Bone marrow smear: 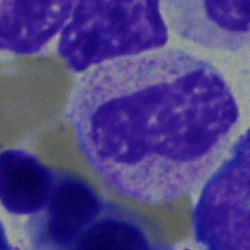
Cell at the center identified as a band-form neutrophil.